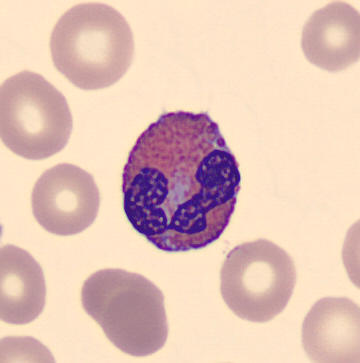The cell is eosinophil. Preparation: Peripheral blood film. MGG stain.